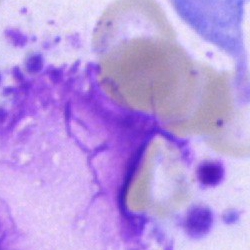

Specimen: bone marrow smear.
Morphological class: artefact.